Bone marrow smear; brightfield microscopy, 40× oil immersion
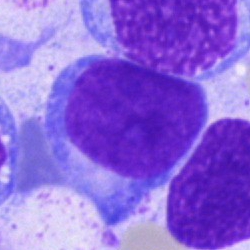

This is a blast cell.